Single-cell crop. 250 by 250 pixels. Bone marrow aspirate smear:
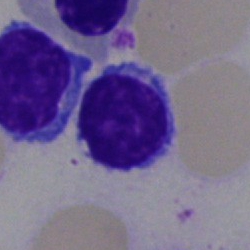

Specimen: bone marrow aspirate smear.
Morphological class: lymphocyte.